Bone marrow smear. Brightfield, 40× oil-immersion objective.
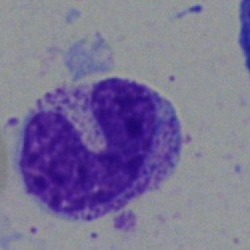

The classification is band neutrophil.